Bone marrow aspirate smear; 250×250 px:
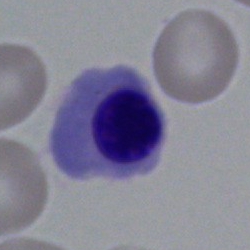
Classification = nucleated red blood cell.